May-Grünwald-Giemsa stain. Bone marrow smear. 250 by 250 pixels
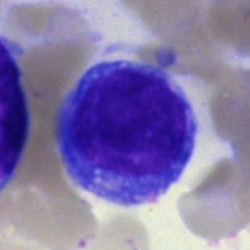Cell at the center identified as a blast.